Brightfield microscopy, 40× oil immersion · bone marrow aspirate smear — 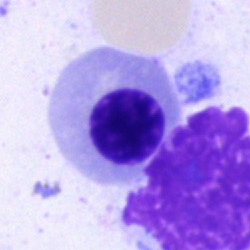 Q: Identify the cell.
A: An erythroblast.